Bone marrow smear.
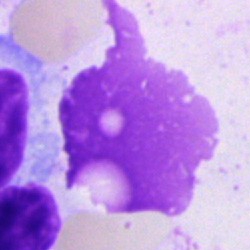
Specimen: bone marrow aspirate smear.
Morphological class: artefact.